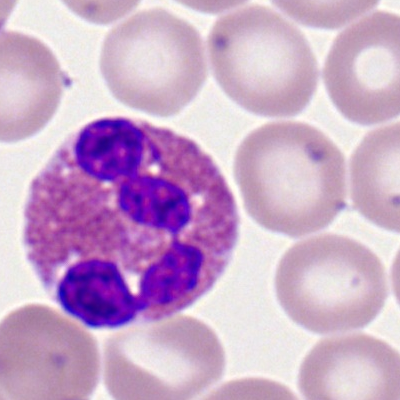

Q: Identify the cell.
A: Eosinophil.